Bone marrow aspirate smear:
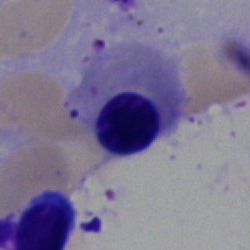 Classification — erythroblast.